250 by 250 pixels. Bone marrow aspirate smear: 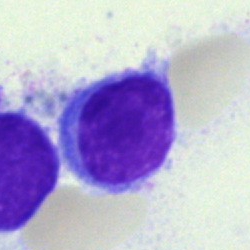
Specimen: bone marrow smear.
Classification: lymphocyte.
Lineage: lymphoid.